Bone marrow aspirate smear
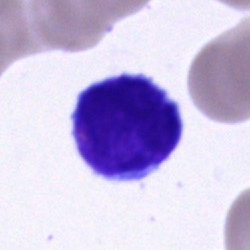 Lymphocyte.